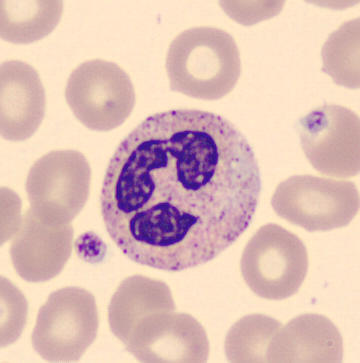 Image: Single-cell crop. Peripheral blood film. MGG-stained.

Morphological class = polymorphonuclear neutrophil.